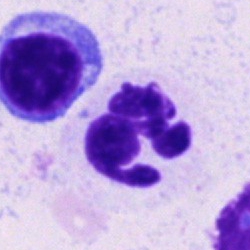
Q: What is the morphological classification of this cell?
A: A segmented neutrophil.